Bone marrow smear: 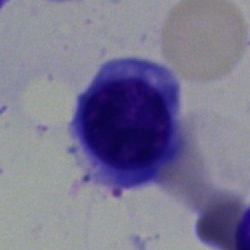 This is a nucleated red cell.